40× objective, oil immersion; bone marrow smear
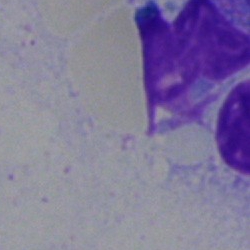
Morphological class — artifact.